Bone marrow aspirate smear — 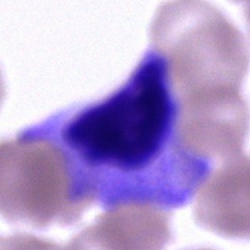
Q: What is shown here?
A: Artefact.